40× oil immersion · bone marrow smear · cropped around one cell — 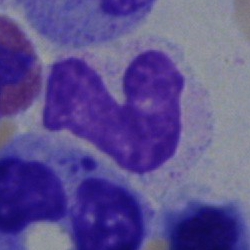
Band-form neutrophil.